40× objective, oil immersion · cropped around one cell · bone marrow smear: 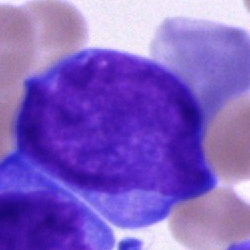 The cell shown is a blast.